Bone marrow smear · 250×250 — 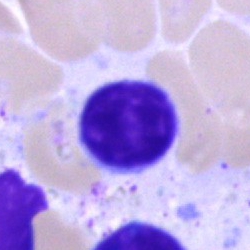
Classification: lymphocyte.